Peripheral blood film. 400×400 px — 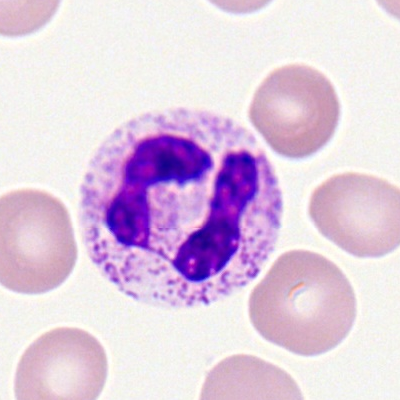
Q: What is the morphological classification of this cell?
A: It is a polymorphonuclear neutrophil.